Field centered on one cell; bone marrow aspirate smear
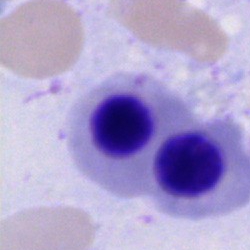
Morphology — erythroblast.